250×250 px; bone marrow smear:
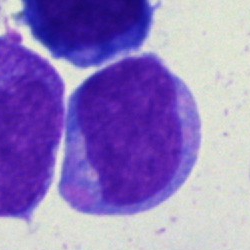
Q: What is shown here?
A: Blast.